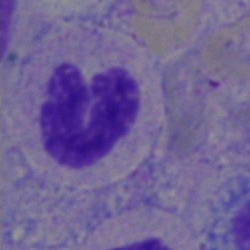

Cell — neutrophil (band).